Bone marrow aspirate smear · May-Grünwald-Giemsa/Pappenheim stain: 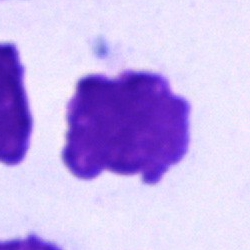 Cell = artefact.